Bone marrow smear: 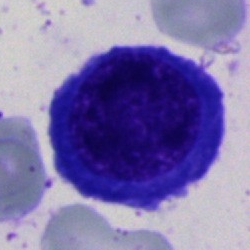Cell = normoblast.